250×250. Bone marrow smear. Cropped around one cell.
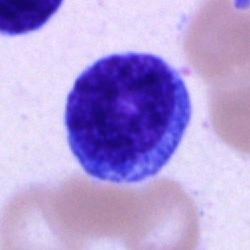Cell type = blast.